Bone marrow smear
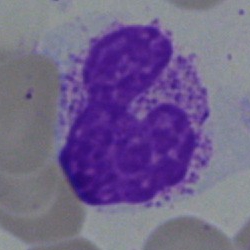Morphology consistent with a neutrophil (band).